Bone marrow smear:
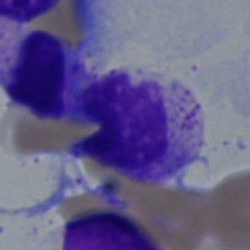 The cell shown is a segmented neutrophil.